Peripheral blood smear. Romanowsky-stained. Image size 400×400:
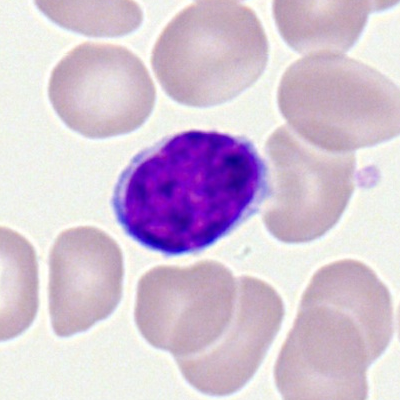Q: Identify the cell.
A: It is a lymphocyte.